40× objective, oil immersion. Field centered on one cell. Bone marrow smear: 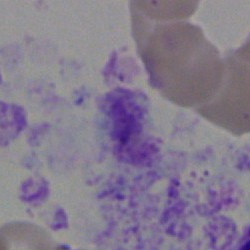 Showing an artefact.